Bone marrow aspirate smear · May-Grünwald-Giemsa stain.
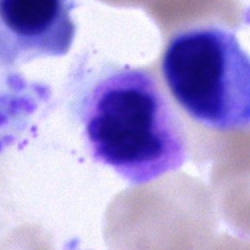 Cell: segmented neutrophil.